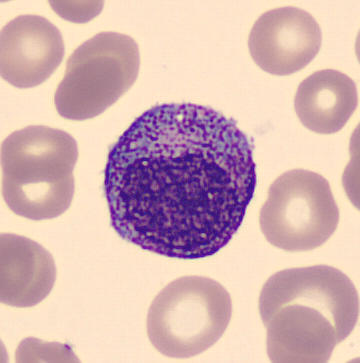
Q: Identify the cell.
A: This is a promyelocyte. Preparation: Peripheral blood smear.